Bone marrow smear; 250×250; May-Grünwald-Giemsa/Pappenheim stain — 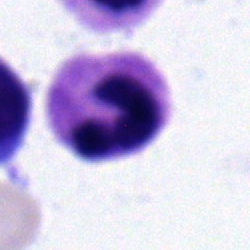
Classification = polymorphonuclear neutrophil.